Peripheral blood smear: 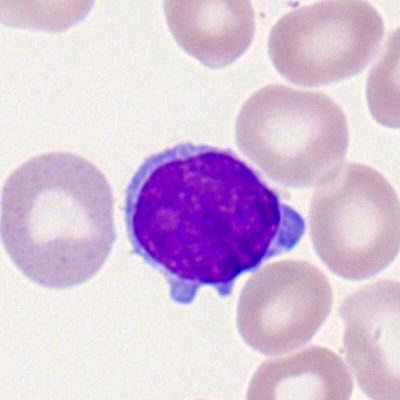
The cell shown is a lymphocyte.